Cropped around one cell · bone marrow smear · 250×250:
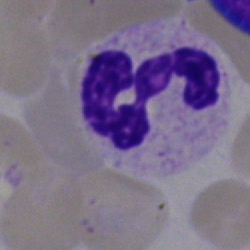
Cell type: segmented neutrophil.